Bone marrow aspirate smear — 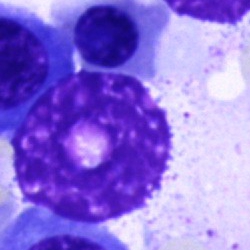 Q: What is shown here?
A: An artefact.